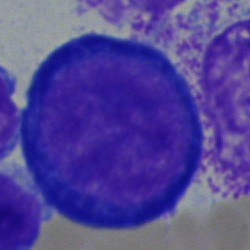
Q: What type of cell is this?
A: It is a proerythroblast.